Bone marrow aspirate smear — 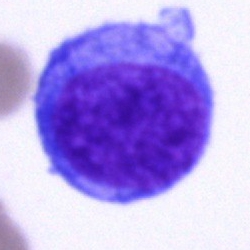
Q: Identify the cell.
A: A blast.